Bone marrow smear: 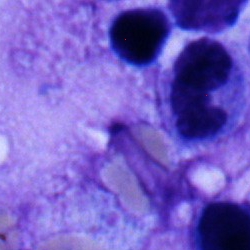 Q: What is the morphological classification of this cell?
A: A lymphocyte.